Cell of interest centered in the field · bone marrow aspirate smear: 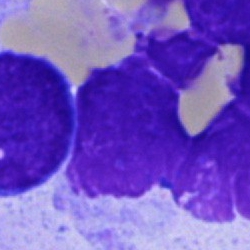

Morphology → artifact.